Bone marrow aspirate smear · 250×250: 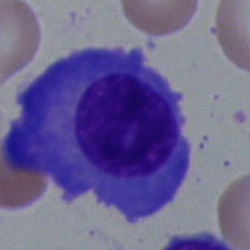
Cell: plasmacyte.